Bone marrow aspirate smear — 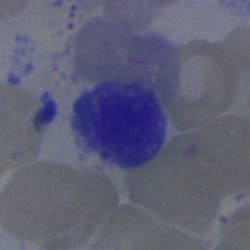 Impression → lymphocyte.